Bone marrow smear — 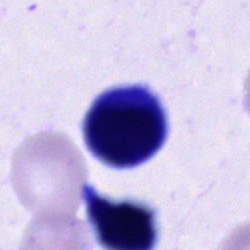

Showing an unidentifiable cell.